Bone marrow smear. May-Grünwald-Giemsa/Pappenheim stain: 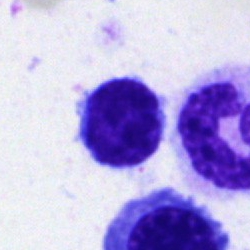

The morphological class is lymphocyte.